Bone marrow aspirate smear; 250×250.
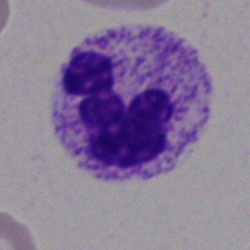 Q: Which cell type is shown here?
A: It is a neutrophil (segmented).